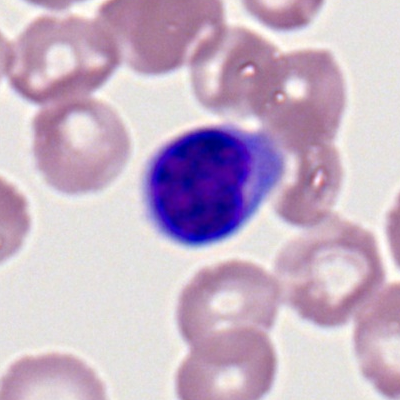

Morphological class: lymphocyte.